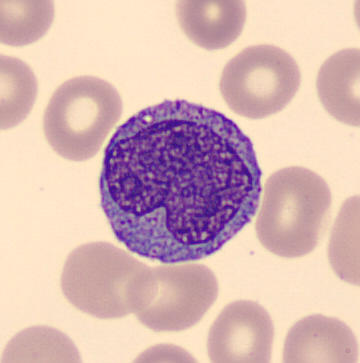
Acquisition: Cropped around one cell · peripheral blood smear. Cell at the center identified as a monocyte.